Brightfield, 40× oil-immersion objective; bone marrow aspirate smear; field centered on one cell:
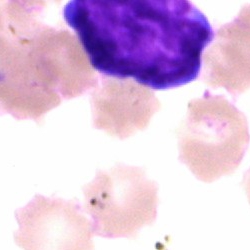Morphological class — lymphocyte.